Cell of interest centered in the field · bone marrow smear · May-Grünwald-Giemsa stain:
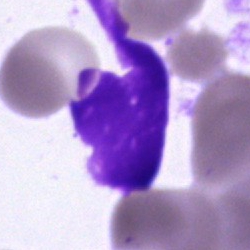
Q: What is shown here?
A: It is an artefact.